Bone marrow smear: 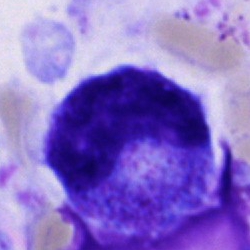Classification: promyelocyte.